Bone marrow aspirate smear
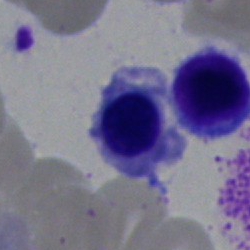 {"cell_type": "nucleated red blood cell", "lineage": "erythroid"}